Bone marrow aspirate smear · cropped around one cell · 250×250:
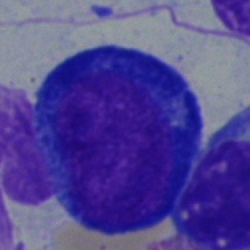Specimen: bone marrow aspirate smear.
Classification: pronormoblast.